Bone marrow smear.
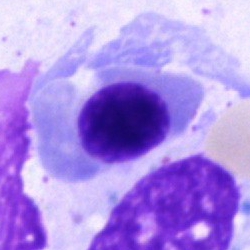The cell shown is an erythroblast.